Image size 250×250 · bone marrow aspirate smear — 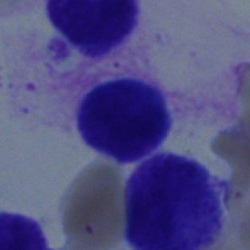Showing a lymphocyte.